40× oil immersion · single-cell crop · bone marrow aspirate smear — 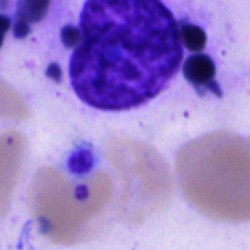

Morphology — artefact.